Bone marrow smear:
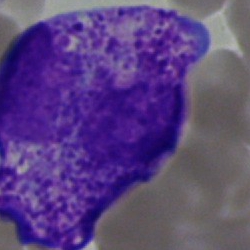The cell type is blast.